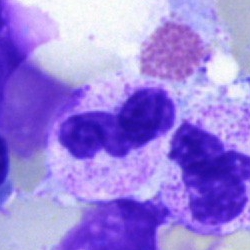Morphology consistent with a polymorphonuclear neutrophil.